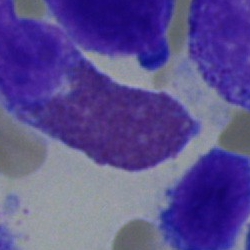
Impression → eosinophil.